Bone marrow aspirate smear · cropped around one cell
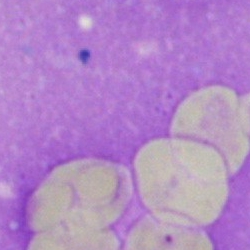
The cell shown is an artefact.